Bone marrow smear
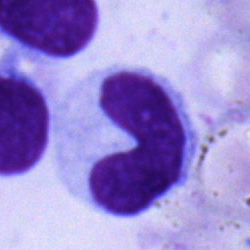
A stab cell.